Bone marrow aspirate smear — 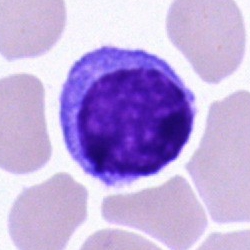
Lymphocyte.